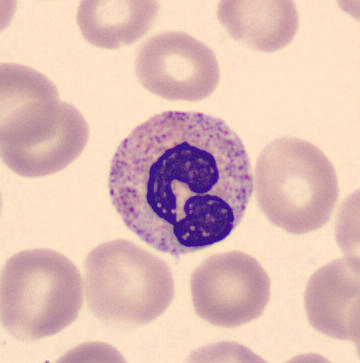 The morphological class is neutrophil (segmented). Preparation: Peripheral blood smear.